Bone marrow aspirate smear:
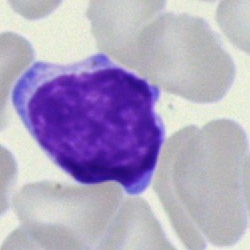

Q: What cell is this?
A: It is a lymphocyte.